Bone marrow smear · 40× oil immersion · image size 250×250:
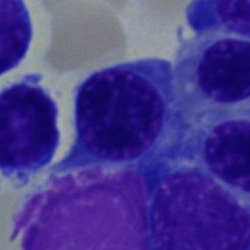 Showing a nucleated red cell.